Bone marrow aspirate smear: 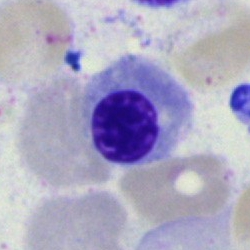
Q: What type of cell is this?
A: Normoblast.